Bone marrow smear:
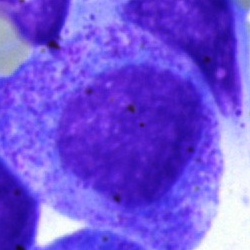
The cell is progranulocyte.